Bone marrow aspirate smear: 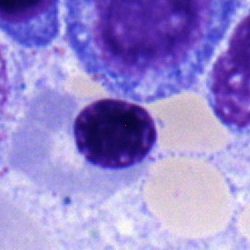 Impression → nucleated red blood cell.